Bone marrow aspirate smear
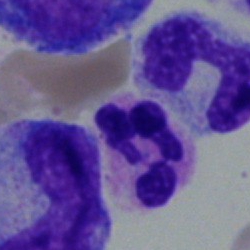
Cell at the center identified as a segmented neutrophil.